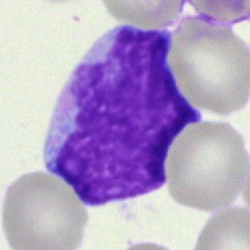

A blast on a bone marrow smear.